Peripheral blood film:
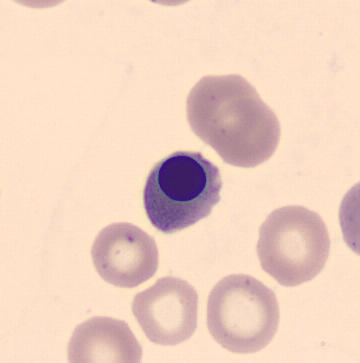

The cell is nucleated red cell.